Bone marrow aspirate smear.
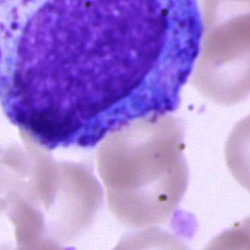 Promyelocyte.